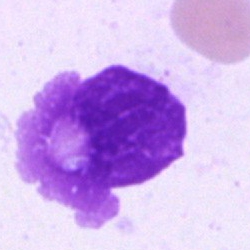The cell shown is an artefact.